Bone marrow smear — 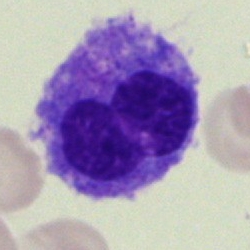 Q: What is shown here?
A: This is a monocyte.